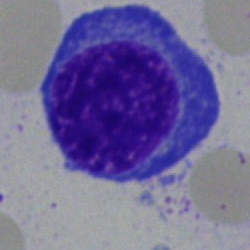 Specimen: bone marrow smear.
Cell type: plasmacyte.
Lineage: lymphoid.